Bone marrow smear — 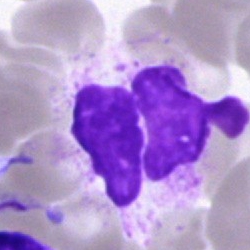 Q: What is shown here?
A: It is an artefact.